Bone marrow aspirate smear:
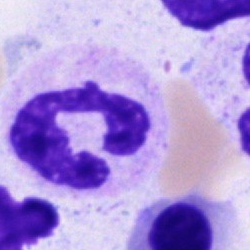
Morphology → polymorphonuclear neutrophil.